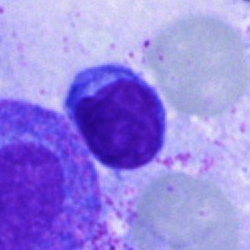 Impression — lymphocyte.